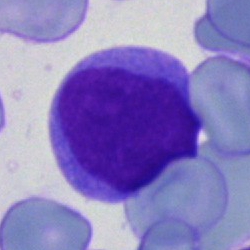
A blast cell on a bone marrow smear.